Bone marrow aspirate smear:
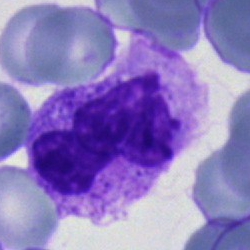Specimen: bone marrow smear.
Morphological class: neutrophil (segmented).
Lineage: myeloid.